Bone marrow aspirate smear — 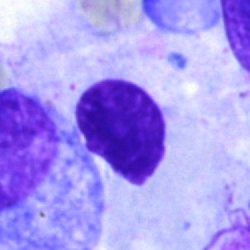

Showing an artefact.